Brightfield, 40× oil-immersion objective. Pappenheim-stained. Bone marrow smear: 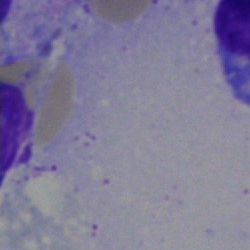Showing an artefact.